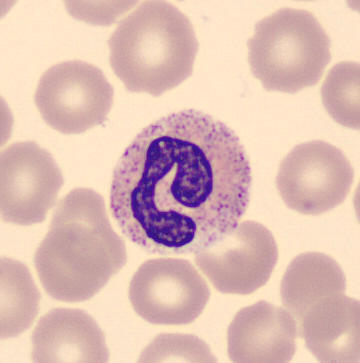

This is a band-form neutrophil.